Bone marrow aspirate smear
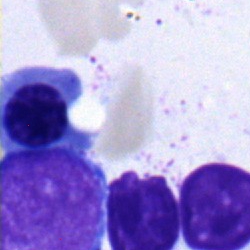Morphology → erythroblast.